Bone marrow aspirate smear. May-Grünwald-Giemsa stain:
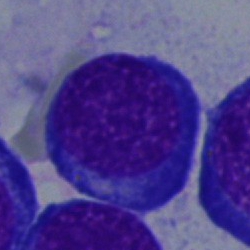 This is a proerythroblast.